Bone marrow smear — 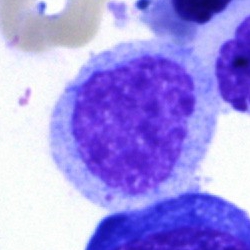Impression → progranulocyte.